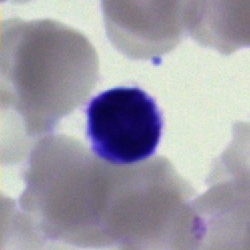Q: What cell is this?
A: It is a lymphocyte.